May-Grünwald-Giemsa stain; bone marrow smear; 250×250 px: 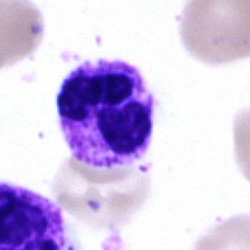 Specimen: bone marrow aspirate smear.
Cell type: segmented neutrophil.